Bone marrow aspirate smear — 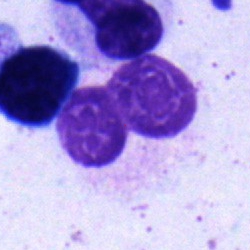 Q: What type of cell is this?
A: It is a segmented neutrophil.